Bone marrow smear.
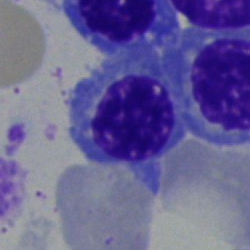 This is an erythroblast.